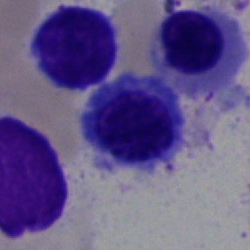Q: Identify the cell.
A: Normoblast.